Bone marrow aspirate smear. 40× objective, oil immersion:
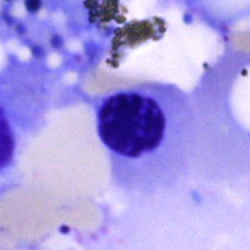Q: What cell is this?
A: Nucleated red cell.